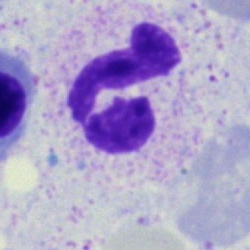 Classification: polymorphonuclear neutrophil.